Bone marrow smear
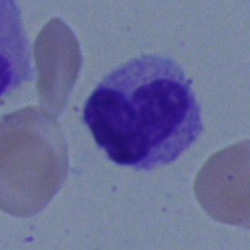 Classification: band neutrophil.